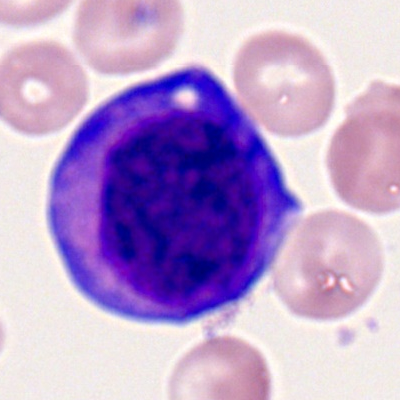Classification — myeloblast.